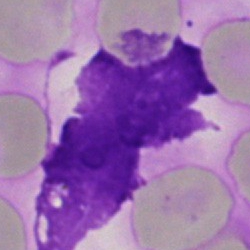Single-cell crop from a bone marrow smear: artefact.